250×250 · bone marrow smear — 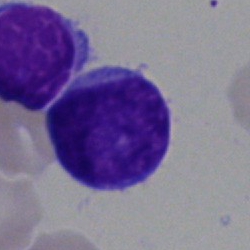

Specimen: bone marrow smear.
Morphological class: blast.